Bone marrow aspirate smear. Single-cell crop
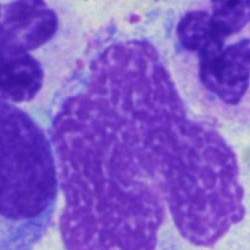Morphology consistent with an artifact.